Peripheral blood smear:
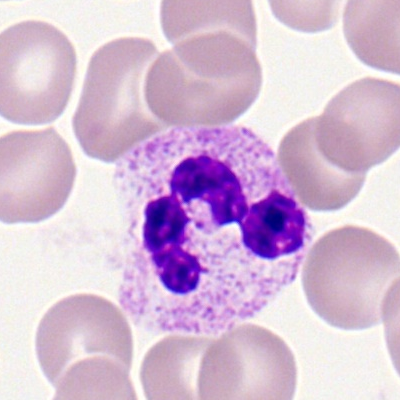 Morphological class = segmented neutrophil.